Bone marrow smear; MGG-stained; image size 250×250:
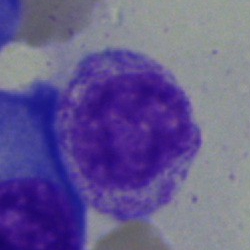
Showing a myelocyte.